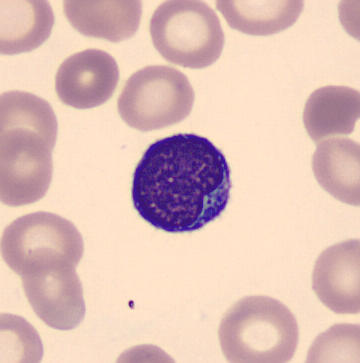 Q: What is this?
A: Lymphocyte.